Bone marrow aspirate smear.
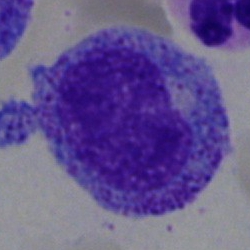Q: What cell is this?
A: Progranulocyte.